Bone marrow aspirate smear:
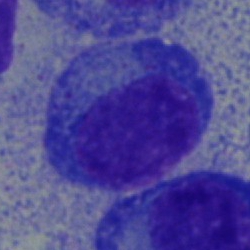
A plasma cell.